Bone marrow aspirate smear: 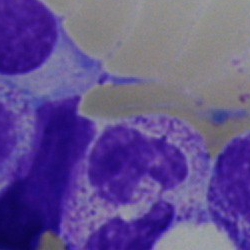 A segmented neutrophil.